Bone marrow aspirate smear.
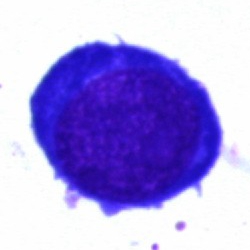

A nucleated red cell.